Bone marrow smear; image size 250×250
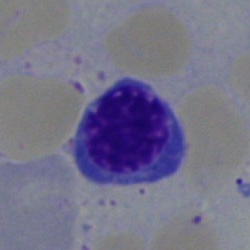Nucleated red blood cell.